Bone marrow aspirate smear:
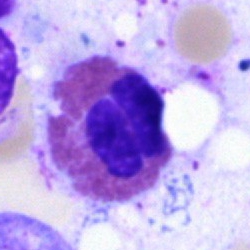An eosinophilic granulocyte.